Bone marrow smear.
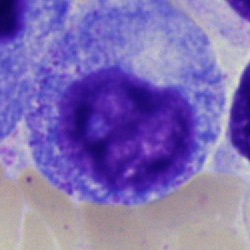Specimen: bone marrow aspirate smear.
Cell: promyelocyte.